Bone marrow aspirate smear. 40× objective, oil immersion — 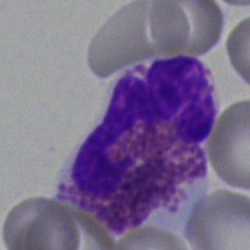

Morphological class = eosinophil.